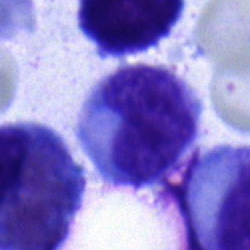

Cell — monocyte.